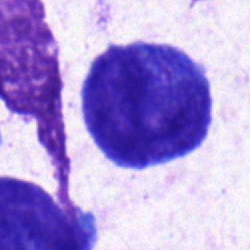Q: What is shown here?
A: It is a blast cell.